Bone marrow aspirate smear — 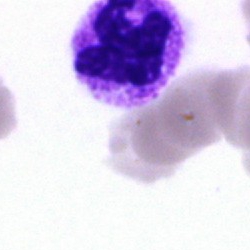

Q: What is shown here?
A: This is a polymorphonuclear neutrophil.